Bone marrow aspirate smear — 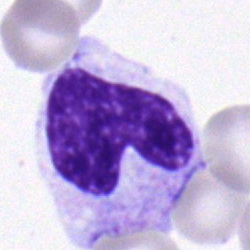

Morphology consistent with a metamyelocyte.